Bone marrow aspirate smear: 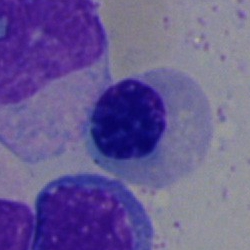

Specimen: bone marrow smear.
Morphological class: nucleated red blood cell.